Bone marrow smear:
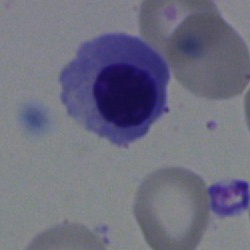

A nucleated red blood cell.